Bone marrow aspirate smear.
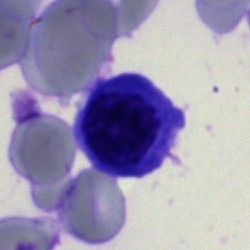Specimen: bone marrow aspirate smear.
Cell type: nucleated red cell.
Lineage: erythroid.